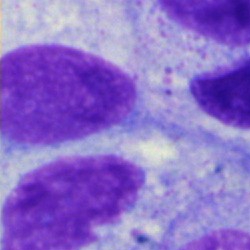
Cell at the center identified as an artifact.